Pappenheim-stained. Bone marrow aspirate smear
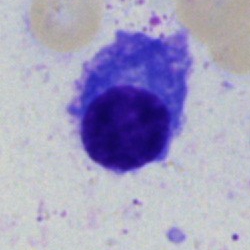

This is a plasmacyte.